Bone marrow smear. May-Grünwald-Giemsa stain. 250×250:
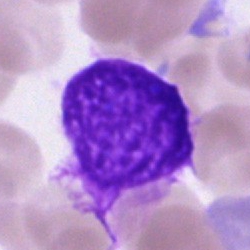

Artefact.